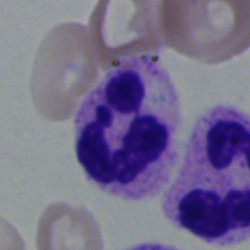{"cell_type": "polymorphonuclear neutrophil"}